Bone marrow smear: 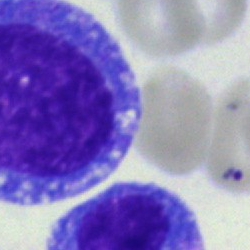Morphology — blast cell.